Bone marrow smear — 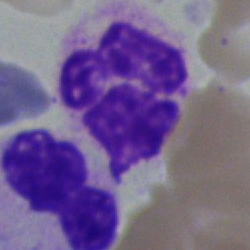 Impression → basophil.